Bone marrow aspirate smear — 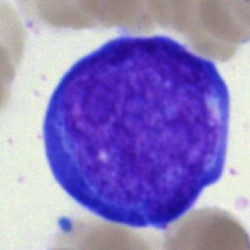 Impression → blast.